Bone marrow aspirate smear:
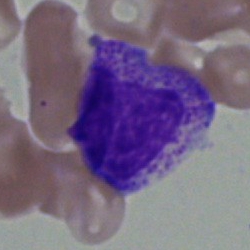
Cell = myelocyte.